Bone marrow smear; MGG-stained; 250×250 px.
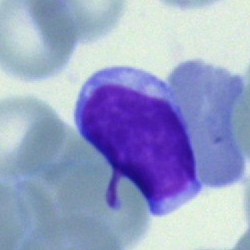
Specimen: bone marrow smear.
Cell: lymphocyte.